Pappenheim-stained; bone marrow aspirate smear.
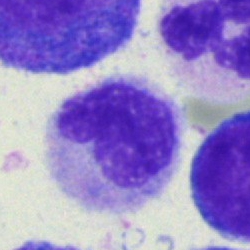
The classification is monocyte.